Bone marrow smear.
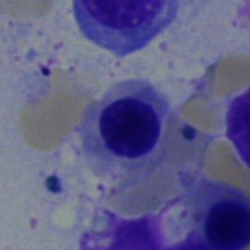Morphology → erythroblast.